Bone marrow smear: 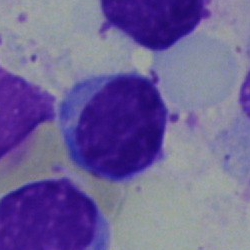
Showing a lymphocyte.